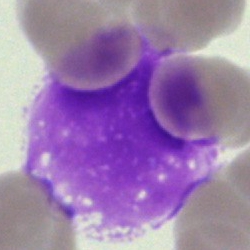
{"cell_type": "artefact"}